Field centered on one cell. May-Grünwald-Giemsa stain. Bone marrow aspirate smear:
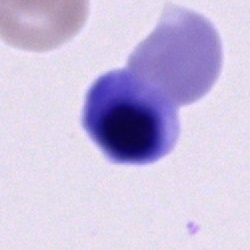 Morphological class = normoblast.